Bone marrow aspirate smear · 40× objective, oil immersion:
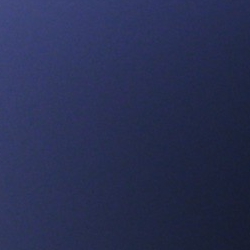 An artefact.